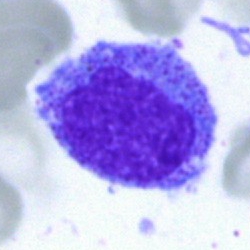
Morphology → blast.